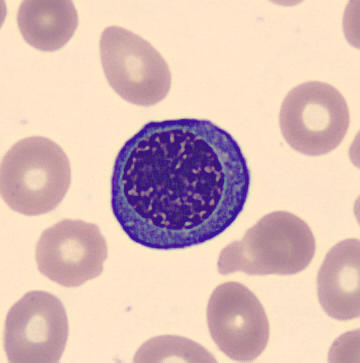 Morphology consistent with a nucleated red blood cell.

Preparation: Peripheral blood film.